Bone marrow aspirate smear
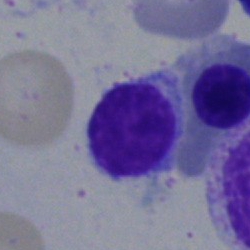
Morphology consistent with a lymphocyte.